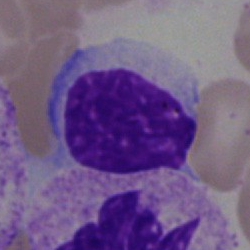Bone marrow smear showing an artifact.